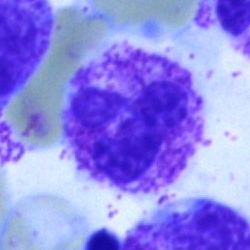 Classification — segmented neutrophil.